Bone marrow smear:
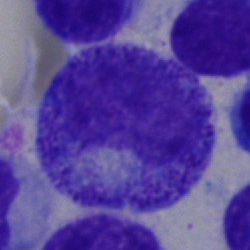{"cell_type": "progranulocyte", "lineage": "myeloid"}